Bone marrow smear
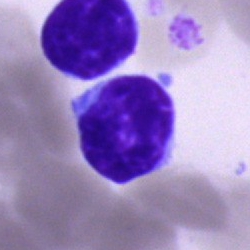
Q: What is shown here?
A: A lymphocyte.